MGG-stained · bone marrow smear: 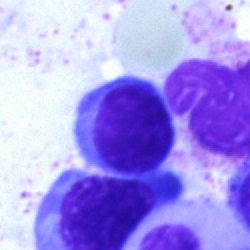 Cell — lymphocyte.